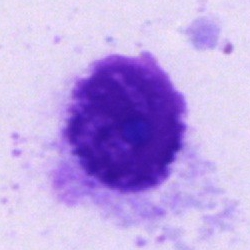
The classification is artefact.